250 by 250 pixels; bone marrow aspirate smear — 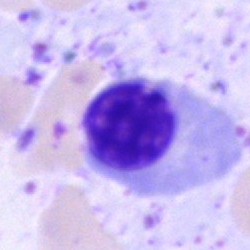A nucleated red blood cell.